Bone marrow aspirate smear · May-Grünwald-Giemsa/Pappenheim stain:
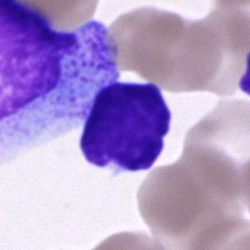Specimen: bone marrow aspirate smear.
Cell: unidentifiable cell.